Bone marrow aspirate smear — 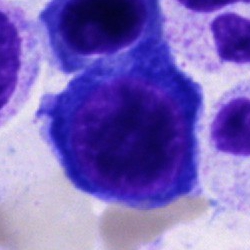Showing a pronormoblast.